Bone marrow aspirate smear · 40× oil immersion.
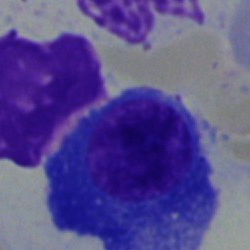

Morphology consistent with a plasma cell.